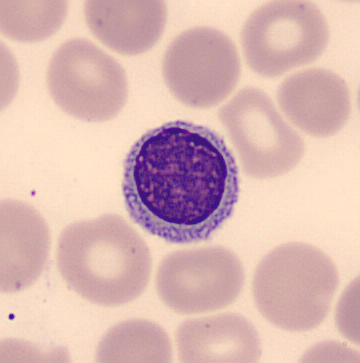 Peripheral blood smear. Morphology consistent with a lymphocyte.